40× oil immersion; bone marrow aspirate smear — 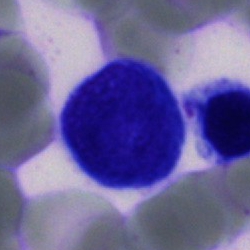 Cell at the center identified as a blast.